250×250 px · bone marrow smear.
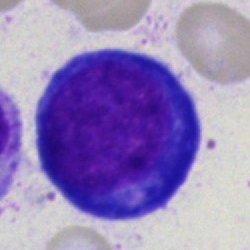Pronormoblast.